Single-cell crop · bone marrow smear: 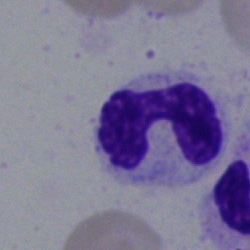

Morphological class — stab cell.